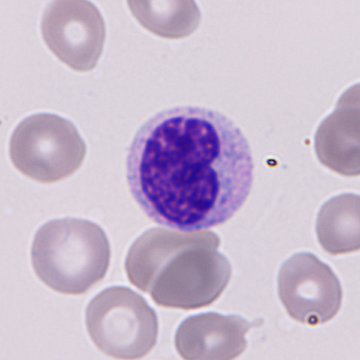
Q: What is the morphological classification of this cell?
A: Granulocyte precursor.